Brightfield, 40× oil-immersion objective; bone marrow smear; May-Grünwald-Giemsa/Pappenheim stain: 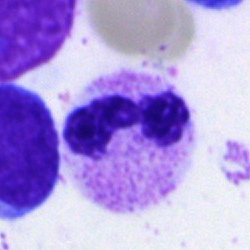 Showing a polymorphonuclear neutrophil.